400×400 · peripheral blood smear
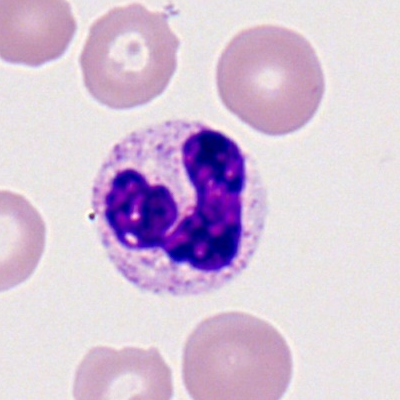 Q: What is shown here?
A: This is a polymorphonuclear neutrophil.